Bone marrow smear · 40× oil immersion · May-Grünwald-Giemsa/Pappenheim stain
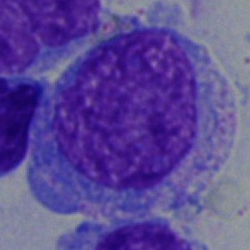
This is a promyelocyte.